Bone marrow smear
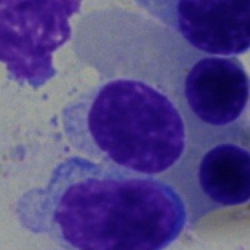
{"cell_type": "lymphocyte"}